Bone marrow smear · Pappenheim-stained: 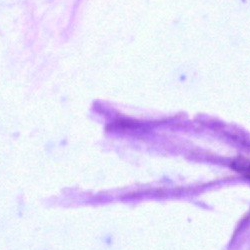 Morphology — artefact.